Bone marrow aspirate smear:
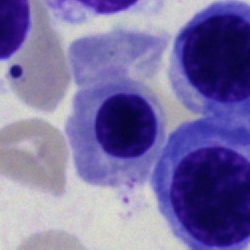
Q: What is shown here?
A: A normoblast.